Bone marrow smear.
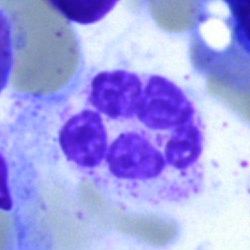

{"cell_type": "neutrophil (segmented)", "lineage": "myeloid"}